Bone marrow aspirate smear
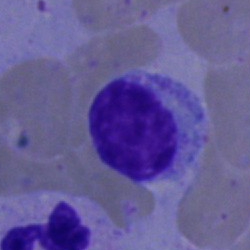
The cell type is lymphocyte.